Peripheral blood smear:
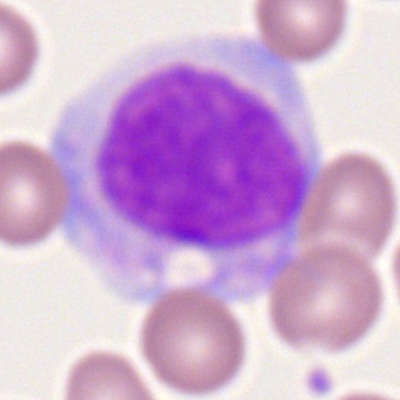
Q: Which cell type is shown here?
A: A monocyte.